Bone marrow aspirate smear · image size 250×250 · Pappenheim-stained: 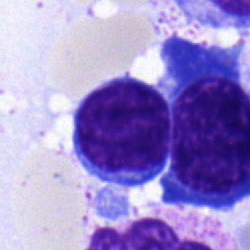Impression — lymphocyte.